Brightfield microscopy, 40× oil immersion · bone marrow aspirate smear: 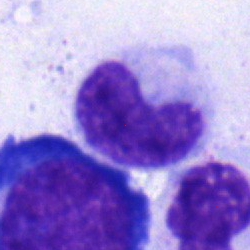
Specimen: bone marrow smear.
Morphological class: band-form neutrophil.
Lineage: myeloid.